Bone marrow smear.
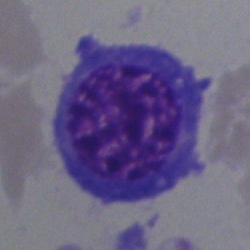
Showing a nucleated red cell.